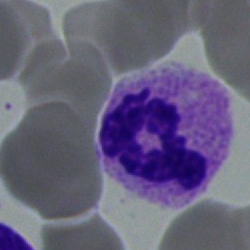 Morphology consistent with a neutrophil (segmented).